MGG-stained; bone marrow aspirate smear
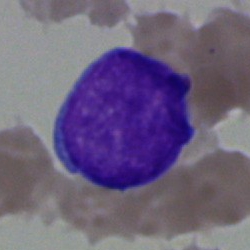 Cell — blast.